Bone marrow aspirate smear.
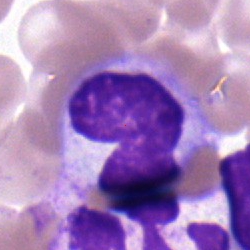

Q: What cell is this?
A: It is a band neutrophil.